Bone marrow smear · single-cell crop
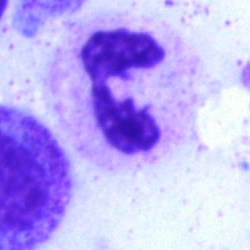 The cell shown is a segmented neutrophil.